Bone marrow aspirate smear: 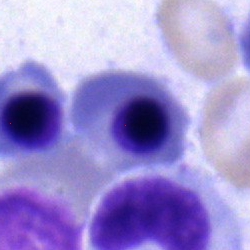 Morphology consistent with a nucleated red cell.